Bone marrow smear · field centered on one cell: 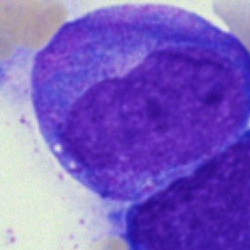
Morphology → promyelocyte.